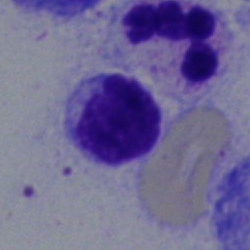Impression — lymphocyte.